Bone marrow smear. Field centered on one cell. 250 by 250 pixels
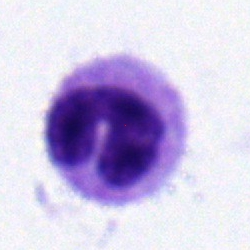
This is a neutrophil (band).